Peripheral blood film — 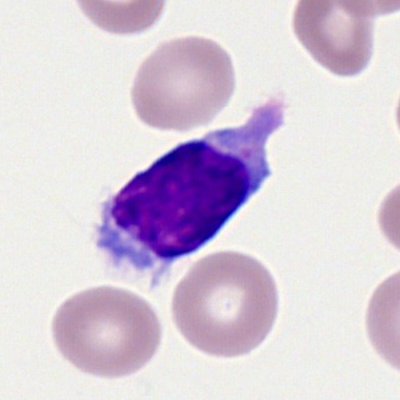Specimen: peripheral blood smear.
Cell type: typical lymphocyte.
Lineage: lymphoid.